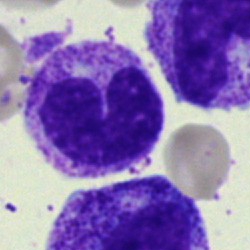Classification — stab cell.